Bone marrow aspirate smear: 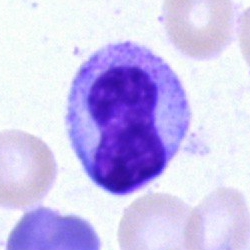

A metamyelocyte.